Bone marrow smear.
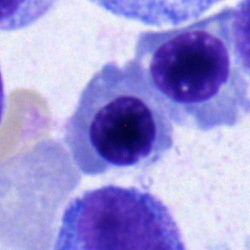{"cell_type": "monocyte"}